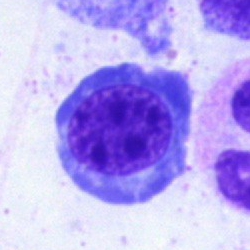 Q: What is shown here?
A: It is a nucleated red blood cell.